250 by 250 pixels · field centered on one cell · bone marrow smear: 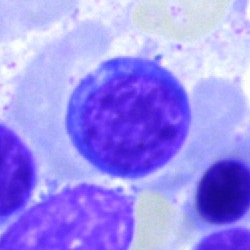Specimen: bone marrow aspirate smear.
Morphological class: lymphocyte.
Lineage: lymphoid.